Bone marrow aspirate smear
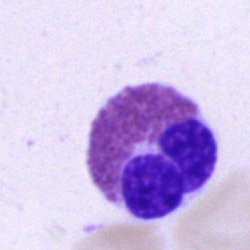Impression → eosinophil.